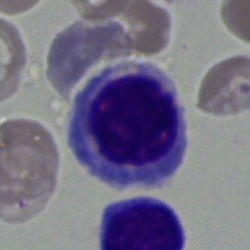
An erythroblast.